Bone marrow aspirate smear — 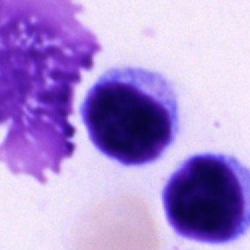

Specimen: bone marrow aspirate smear.
Cell: lymphocyte.